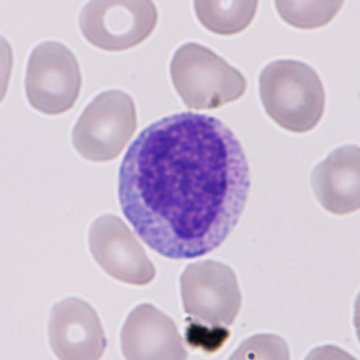
Peripheral blood film.

This is an immature granulocyte (promyelocyte, myelocyte or metamyelocyte).